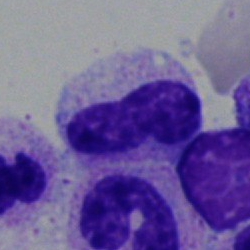
Q: What type of cell is this?
A: Neutrophil (band).